Bone marrow smear: 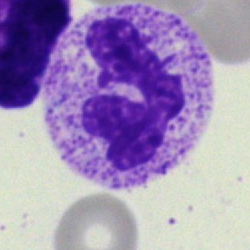Cell: neutrophil (segmented).